Peripheral blood smear. M8 digital microscope (Precipoint), 100× oil immersion.
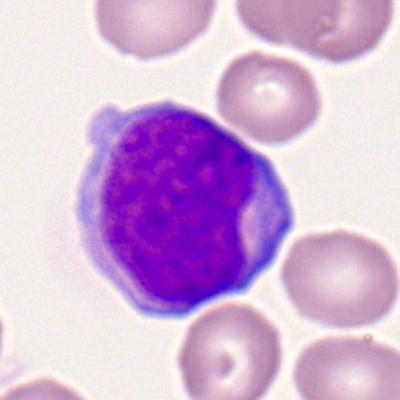
Q: What is shown here?
A: It is a myeloblast.